250 by 250 pixels. Bone marrow aspirate smear. Single-cell crop.
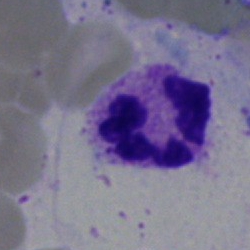

Q: Identify the cell.
A: A neutrophil (segmented).